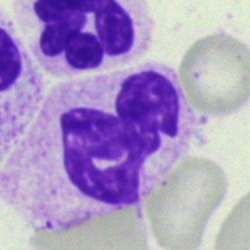 Morphology — polymorphonuclear neutrophil.